Bone marrow smear — 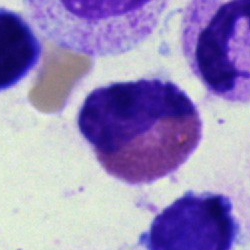Impression → eosinophil.